Brightfield microscopy, 40× oil immersion · bone marrow smear · cell of interest centered in the field
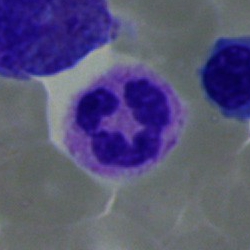Morphological class: segmented neutrophil.